Bone marrow aspirate smear:
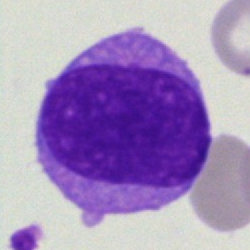
Specimen: bone marrow aspirate smear.
Morphological class: blast.